Bone marrow aspirate smear: 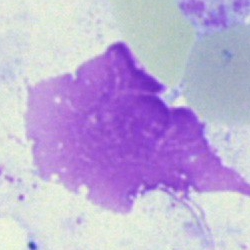Impression — artefact.